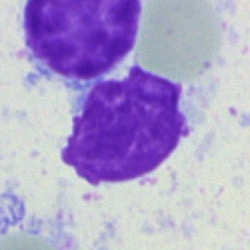

An artifact on a bone marrow smear.